Bone marrow smear
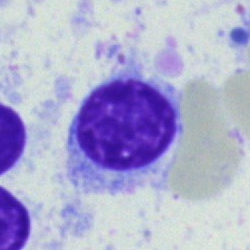
Cell type: lymphocyte.